Field centered on one cell · bone marrow aspirate smear:
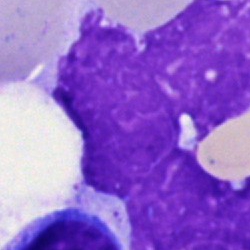 Morphology consistent with an artifact.